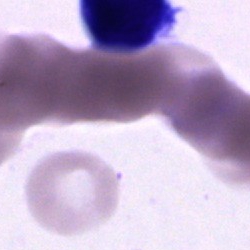Specimen: bone marrow aspirate smear.
Classification: unidentifiable cell.